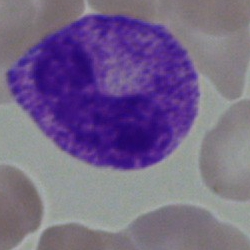
Specimen: bone marrow aspirate smear.
Cell type: stab cell.
Lineage: myeloid.